Peripheral blood film
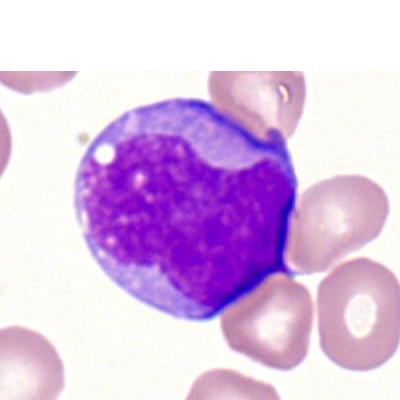

Impression — myeloid blast.